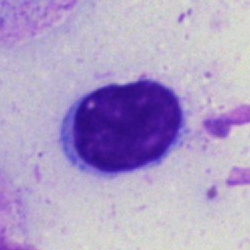
Q: What cell is this?
A: It is a lymphocyte.